Bone marrow smear
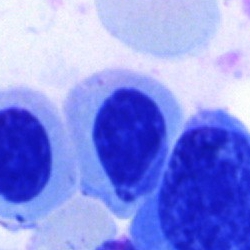Classification — artefact.